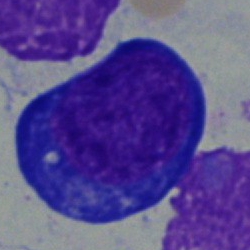

Specimen: bone marrow smear.
Cell type: proerythroblast.
Lineage: erythroid.